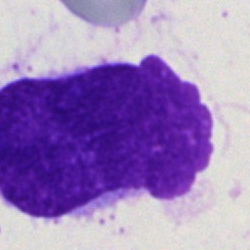

Single-cell crop from a bone marrow smear: artefact.